Bone marrow smear
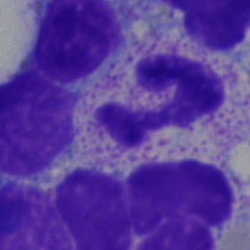Cell at the center identified as a polymorphonuclear neutrophil.